Bone marrow aspirate smear
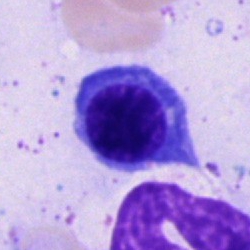Morphology — nucleated red blood cell.